Bone marrow aspirate smear — 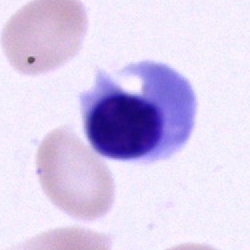 Specimen: bone marrow aspirate smear.
Classification: nucleated red blood cell.
Lineage: erythroid.